Peripheral blood smear.
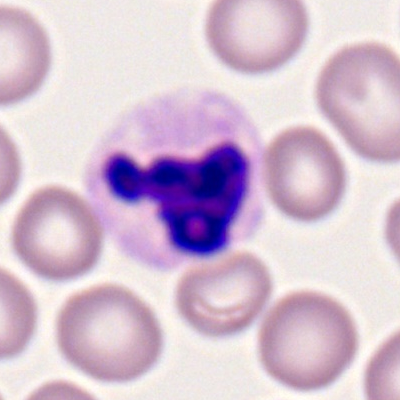
Specimen: peripheral blood film.
Cell: segmented neutrophil.
Lineage: myeloid.